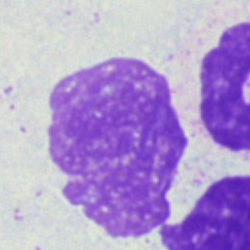

Cell at the center identified as an artefact.